Bone marrow aspirate smear; single-cell crop.
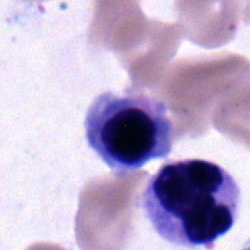
Showing a nucleated red blood cell.